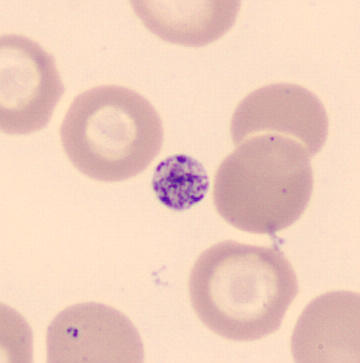
Morphology — thrombocyte.

Acquisition: May-Grünwald-Giemsa-stained · peripheral blood smear.